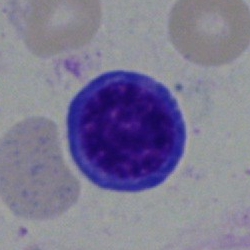
Cell type = normoblast.